Bone marrow smear; 40× objective, oil immersion.
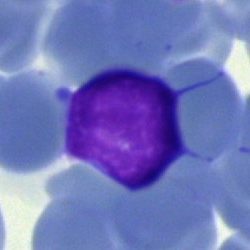

Morphological class = lymphocyte.